Cell of interest centered in the field; bone marrow smear; May-Grünwald-Giemsa stain — 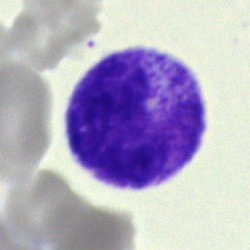 Q: What cell is this?
A: This is a myelocyte.